Peripheral blood smear
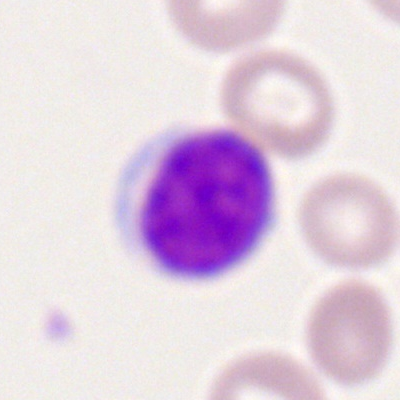 Specimen: peripheral blood film.
Morphological class: typical lymphocyte.
Lineage: lymphoid.